40× oil immersion; May-Grünwald-Giemsa stain; bone marrow aspirate smear.
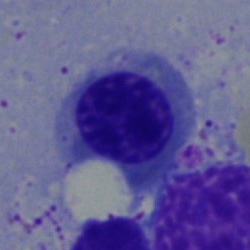Classification: normoblast.